Bone marrow aspirate smear:
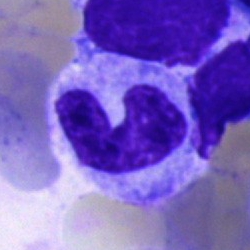 Showing a band-form neutrophil.